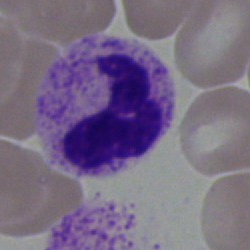
Showing a neutrophil (segmented).